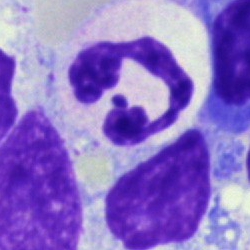 The classification is segmented neutrophil.